Pappenheim-stained · 250 by 250 pixels · bone marrow aspirate smear — 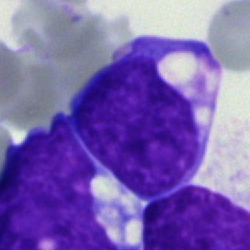

The morphological class is blast.